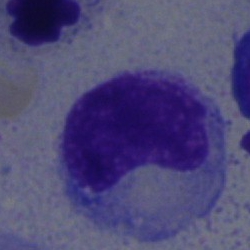Morphology → metamyelocyte.